Bone marrow smear: 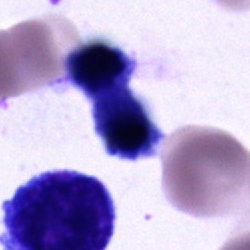

Q: What is the morphological classification of this cell?
A: An unidentifiable cell.